Bone marrow aspirate smear:
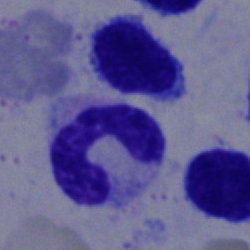 Morphology consistent with a polymorphonuclear neutrophil.